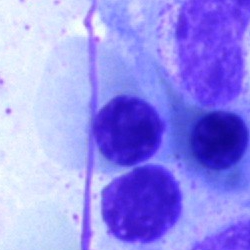 A nucleated red cell on a bone marrow smear.